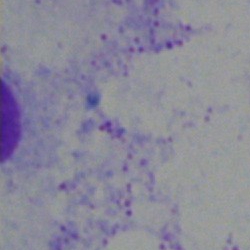Showing an artifact.